250×250; bone marrow smear:
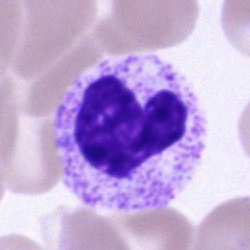Morphological class: neutrophil (segmented).